Image size 250×250. Bone marrow smear. Field centered on one cell.
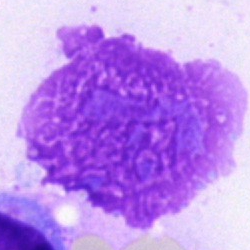

The cell shown is an artifact.